Bone marrow smear:
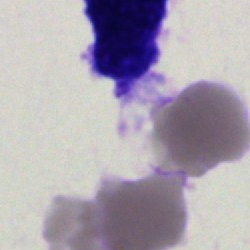 Classification — artifact.